Bone marrow smear · 40× objective, oil immersion — 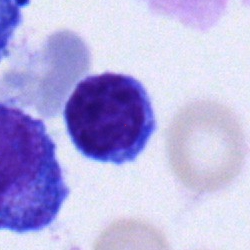Cell type — lymphocyte.